40× oil immersion · cropped around one cell · bone marrow aspirate smear: 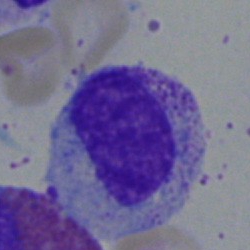

Impression — metamyelocyte.